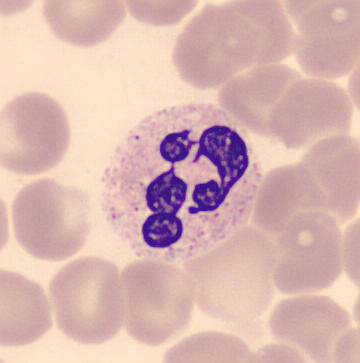Preparation: Single-cell crop; May-Grünwald-Giemsa-stained.
Specimen: peripheral blood film.
Morphological class: neutrophil (segmented).